Bone marrow aspirate smear; Pappenheim-stained:
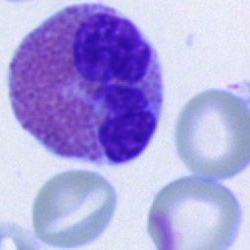
Cell — eosinophil.